250×250 · bone marrow smear: 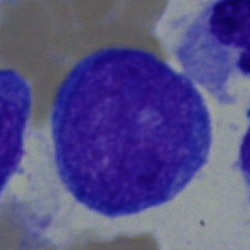Specimen: bone marrow smear.
Classification: blast.